Automated cell imaging (CellaVision DM96). Peripheral blood film
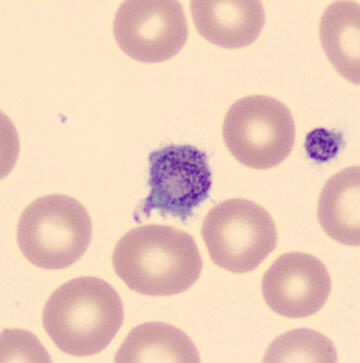Cell type: thrombocyte.